Bone marrow smear: 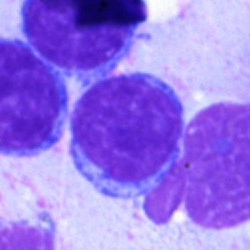 Morphology consistent with a lymphocyte.